Bone marrow aspirate smear:
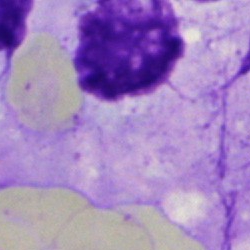

Cell — artefact.